Bone marrow aspirate smear; field centered on one cell; Pappenheim-stained: 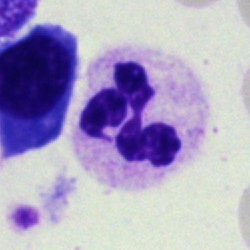
The cell shown is a polymorphonuclear neutrophil.